Bone marrow aspirate smear.
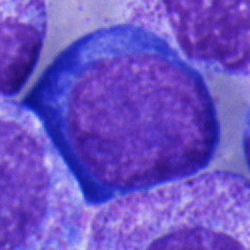 Specimen: bone marrow smear.
Cell type: proerythroblast.
Lineage: erythroid.